Bone marrow smear: 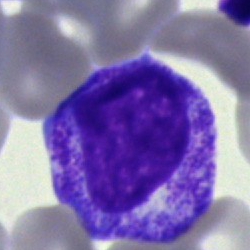

Morphology consistent with a progranulocyte.